MGG-stained · brightfield microscopy, 40× oil immersion · bone marrow smear:
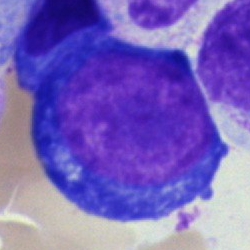

The cell shown is a pronormoblast.